Bone marrow smear. 250×250 px — 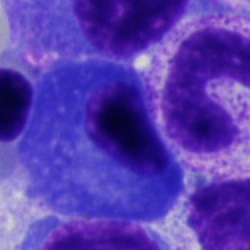
Cell type: plasmacyte.